Bone marrow smear · 250 by 250 pixels · Pappenheim-stained
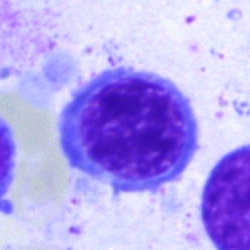

Specimen: bone marrow aspirate smear.
Morphological class: nucleated red cell.
Lineage: erythroid.